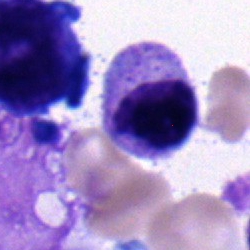 A myelocyte.